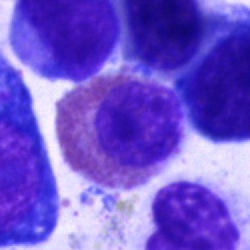 The classification is eosinophil.